Bone marrow smear:
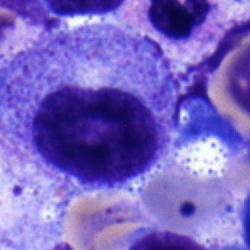

Morphological class = myelocyte.